Bone marrow aspirate smear.
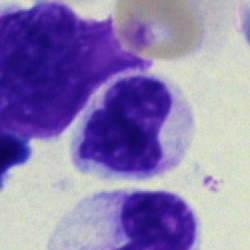

Metamyelocyte.